Bone marrow smear: 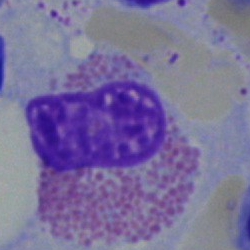 Classification — eosinophilic granulocyte.